Bone marrow aspirate smear; MGG-stained:
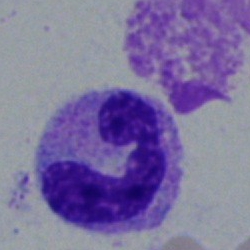

Specimen: bone marrow aspirate smear.
Cell: stab cell.
Lineage: myeloid.